Brightfield, 40× oil-immersion objective; bone marrow smear:
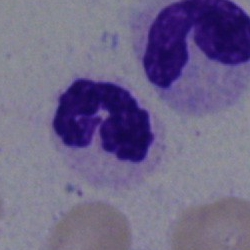
Morphological class: neutrophil (segmented).